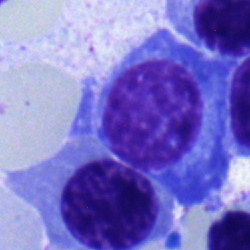Specimen: bone marrow aspirate smear.
Cell type: plasmacyte.
Lineage: lymphoid.